Bone marrow smear
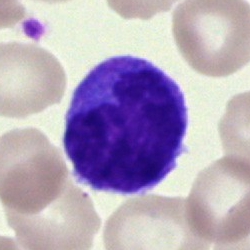 Morphological class — monocyte.